Bone marrow smear. May-Grünwald-Giemsa/Pappenheim stain
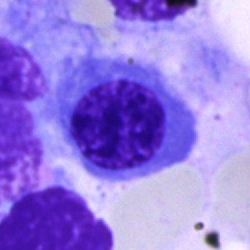Showing a nucleated red blood cell.